Bone marrow smear — 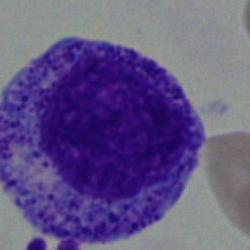

Morphology → myelocyte.